40× oil immersion. Bone marrow aspirate smear.
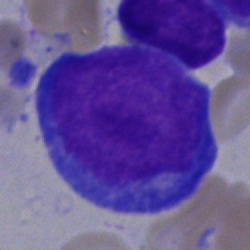 Specimen: bone marrow aspirate smear.
Morphological class: blast cell.